Bone marrow smear
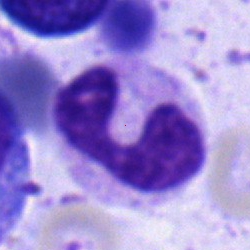

Impression — band-form neutrophil.